Bone marrow smear.
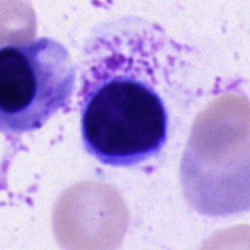
Q: What type of cell is this?
A: Lymphocyte.